Bone marrow aspirate smear
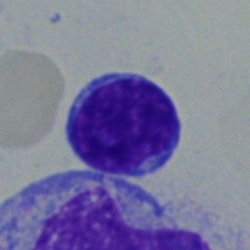 Classification: lymphocyte.